Peripheral blood smear; 100× oil immersion, 14.14 px/µm; image size 400×400 — 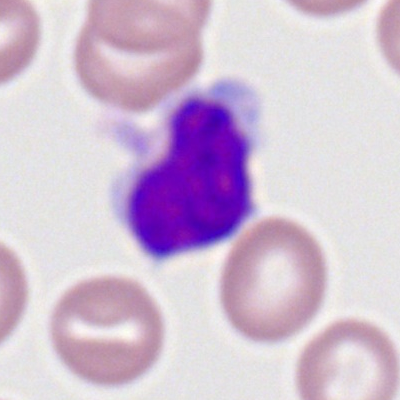
Q: What type of cell is this?
A: It is a typical lymphocyte.